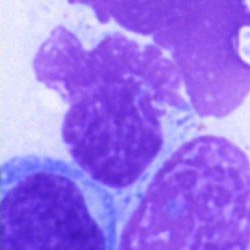 Specimen: bone marrow smear.
Classification: artefact.